40× objective, oil immersion. Bone marrow smear: 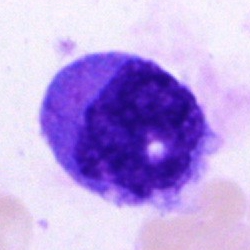 Specimen: bone marrow aspirate smear.
Cell type: monocyte.
Lineage: myeloid.